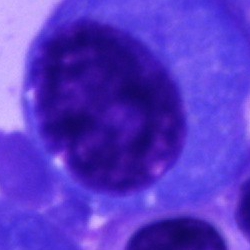
Classification = plasmacyte.